Bone marrow aspirate smear. 250×250 px. May-Grünwald-Giemsa stain.
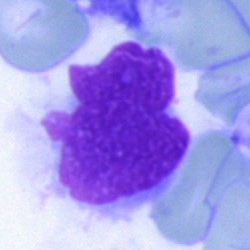

Artefact.